Bone marrow aspirate smear.
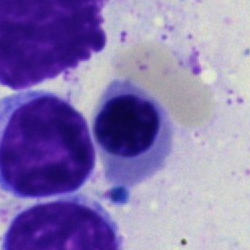Q: What is shown here?
A: Erythroblast.